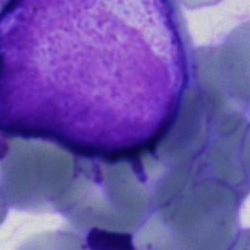 Cell: blast.